Bone marrow smear
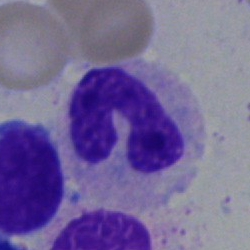Showing a neutrophil (segmented).